Bone marrow smear: 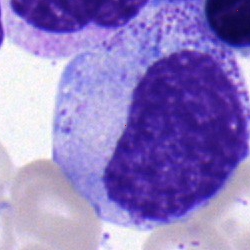
The cell shown is a progranulocyte.